Bone marrow smear. Brightfield, 40× oil-immersion objective. May-Grünwald-Giemsa stain:
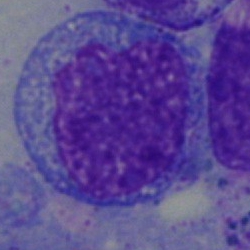 {"cell_type": "blast"}